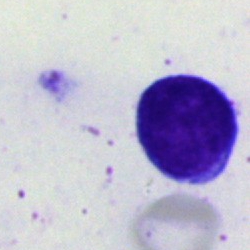 Morphology — lymphocyte.